Bone marrow aspirate smear
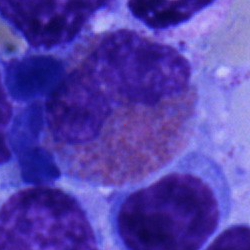Specimen: bone marrow smear.
Cell type: eosinophilic granulocyte.